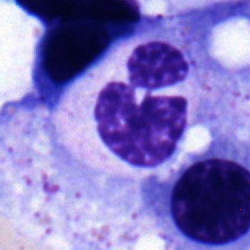

The cell is polymorphonuclear neutrophil.